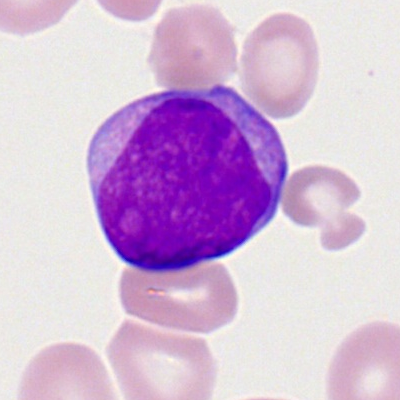Impression — myeloblast.